Bone marrow smear: 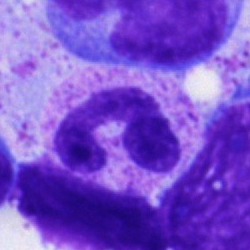 This is a band neutrophil.